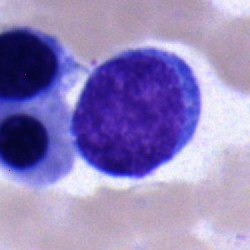Impression — blast.